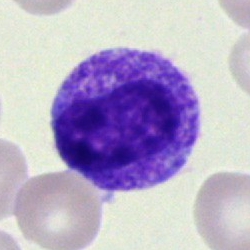
Showing a metamyelocyte.